Bone marrow aspirate smear:
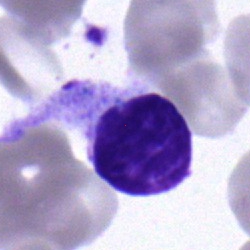 Specimen: bone marrow aspirate smear.
Classification: lymphocyte.